MGG-stained; bone marrow smear
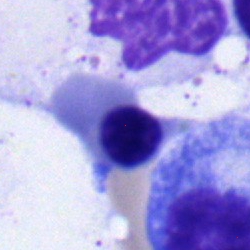
Showing an erythroblast.